Peripheral blood film · Romanowsky stain · 400×400:
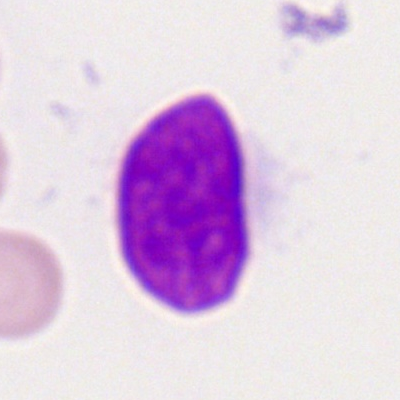 Morphology consistent with a smudge cell.